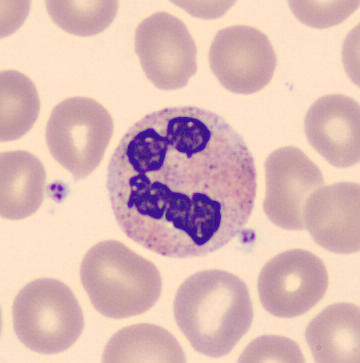

Image: May-Grünwald-Giemsa-stained; 360×363; peripheral blood smear.
Q: What is shown here?
A: It is a segmented neutrophil.